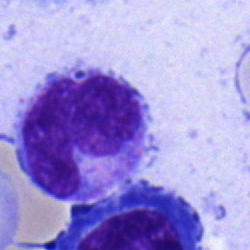
Cell — monocyte.